Bone marrow smear.
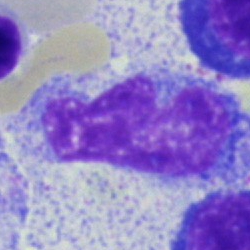Q: What is shown here?
A: Artefact.